Bone marrow smear
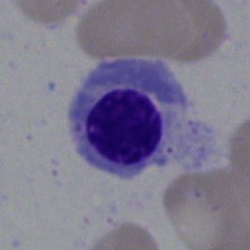

Morphology consistent with a nucleated red cell.